Peripheral blood film.
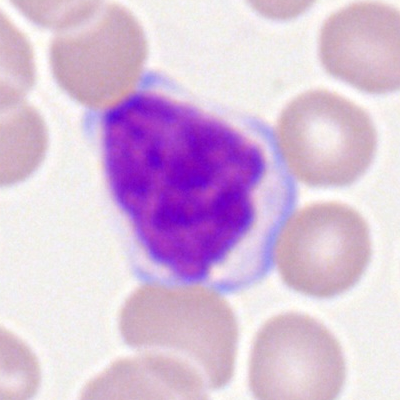
Q: What is the morphological classification of this cell?
A: It is a typical lymphocyte.